Bone marrow smear — 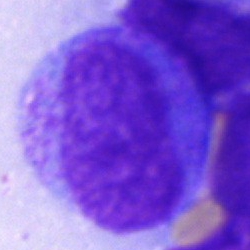

The classification is progranulocyte.